Bone marrow aspirate smear:
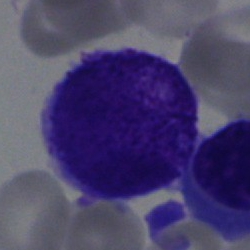

Q: What cell is this?
A: This is a blast.